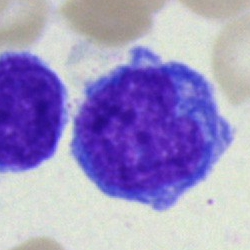 This is a blast.